Brightfield, 40× oil-immersion objective; bone marrow smear: 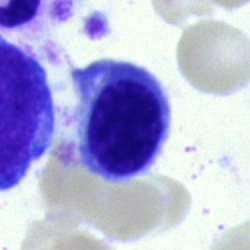

Morphological class: erythroblast.